Bone marrow smear:
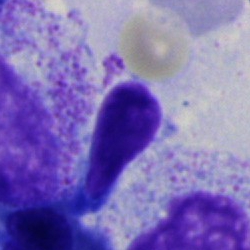 Morphology consistent with an unidentifiable cell.